Bone marrow smear · Pappenheim-stained.
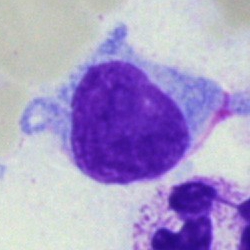Q: What type of cell is this?
A: Hairy cell.